Bone marrow smear
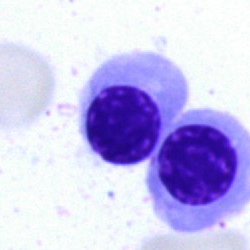 Morphology consistent with a nucleated red blood cell.